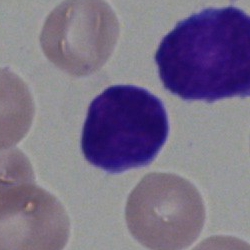Bone marrow smear showing a lymphocyte.